Bone marrow aspirate smear:
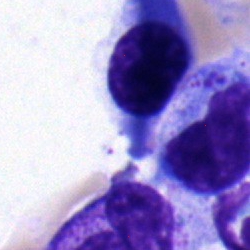
{"cell_type": "lymphocyte"}